Bone marrow smear — 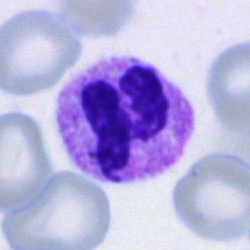
Morphology consistent with a neutrophil (segmented).